Bone marrow aspirate smear · May-Grünwald-Giemsa stain:
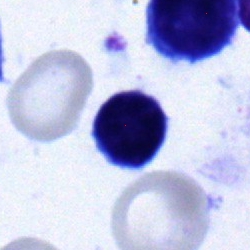 Impression — lymphocyte.